Bone marrow aspirate smear. 40× objective, oil immersion. Cropped around one cell
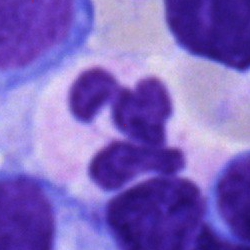

This is a neutrophil (segmented).